Bone marrow aspirate smear · single-cell crop: 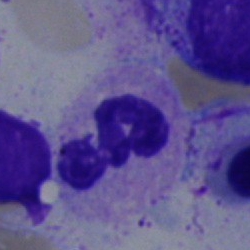 Morphology consistent with a neutrophil (segmented).